Bone marrow aspirate smear · May-Grünwald-Giemsa/Pappenheim stain
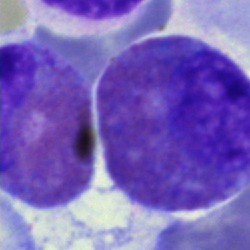 Cell: eosinophilic granulocyte.